Brightfield microscopy, 40× oil immersion · bone marrow aspirate smear
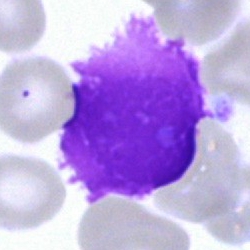

Specimen: bone marrow aspirate smear.
Cell: artifact.